Bone marrow smear — 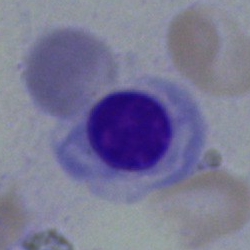 Specimen: bone marrow smear.
Cell: normoblast.